Bone marrow aspirate smear; cell of interest centered in the field — 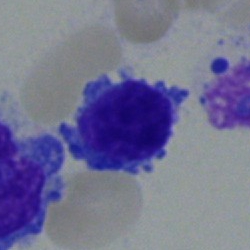

Q: Identify the cell.
A: Lymphocyte.